Bone marrow aspirate smear. 250×250 px. 40× oil immersion: 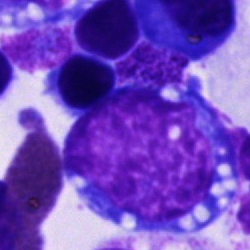 Q: Which cell type is shown here?
A: It is a pronormoblast.